Bone marrow smear:
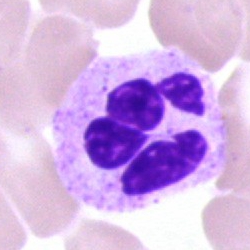
Cell — neutrophil (segmented).